Bone marrow smear: 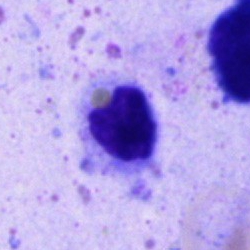
Cell at the center identified as an artefact.